250×250. Bone marrow smear:
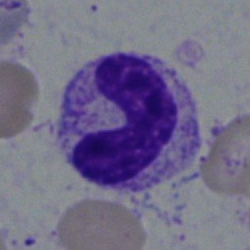 Morphological class = band neutrophil.